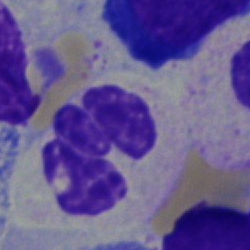

Morphological class = polymorphonuclear neutrophil.